Bone marrow smear
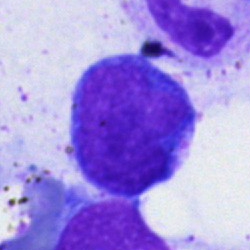
Q: What is the morphological classification of this cell?
A: Lymphocyte.